Bone marrow smear.
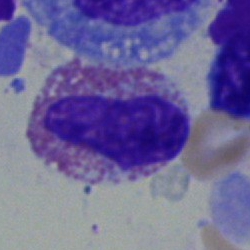 Q: What is the morphological classification of this cell?
A: An eosinophilic granulocyte.